Bone marrow smear. MGG-stained. Brightfield, 40× oil-immersion objective — 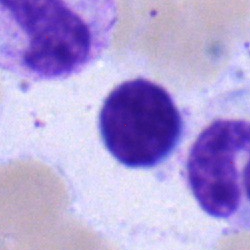Lymphocyte.